Bone marrow smear. Single-cell crop
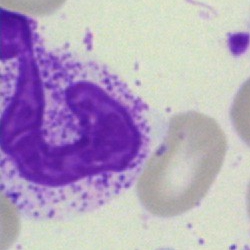The cell shown is an artefact.